40× objective, oil immersion; bone marrow aspirate smear: 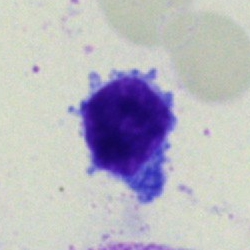

Impression → lymphocyte.